Bone marrow smear. Pappenheim-stained: 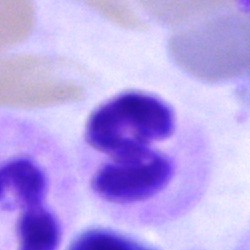Showing a segmented neutrophil.